Bone marrow aspirate smear; May-Grünwald-Giemsa stain — 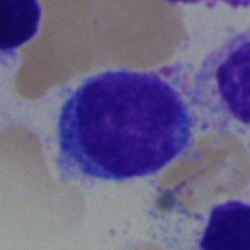Classification = lymphocyte.